Bone marrow aspirate smear:
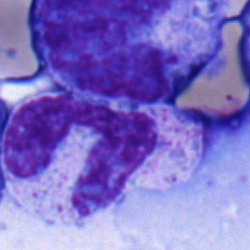Q: Which cell type is shown here?
A: Monocyte.